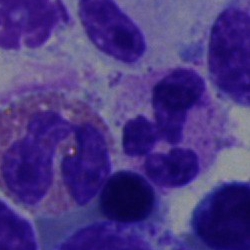Q: What is shown here?
A: This is a segmented neutrophil.